Bone marrow aspirate smear: 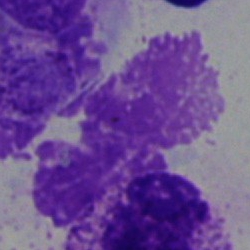 Cell type = basophil.